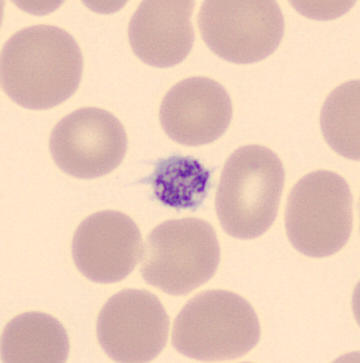

Specimen: peripheral blood smear.
Classification: thrombocyte.
Preparation: May-Grünwald-Giemsa-stained.